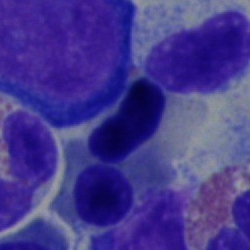Impression → nucleated red cell.